Single-cell crop · bone marrow aspirate smear: 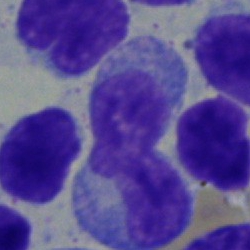

Q: What type of cell is this?
A: It is a lymphocyte.